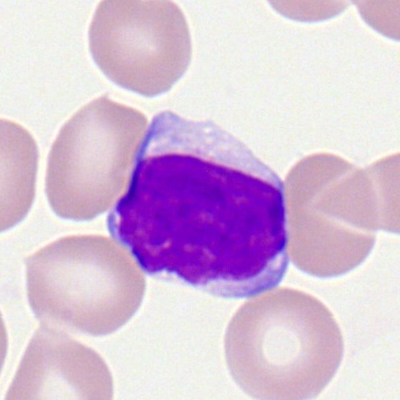The cell shown is a lymphocyte.